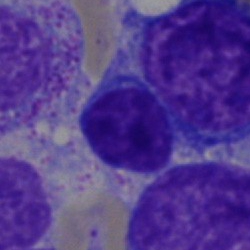

Bone marrow smear showing a lymphocyte.